Bone marrow smear · May-Grünwald-Giemsa/Pappenheim stain · 250×250:
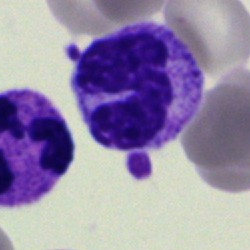A segmented neutrophil.